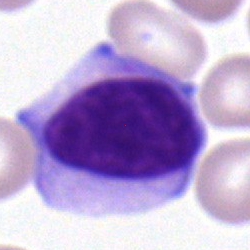 Q: What cell is this?
A: Lymphocyte.